Bone marrow aspirate smear: 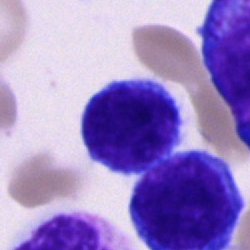Showing a lymphocyte.